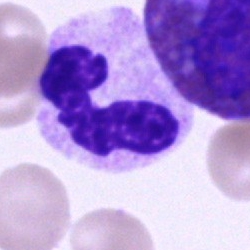
Showing a segmented neutrophil.